Peripheral blood smear
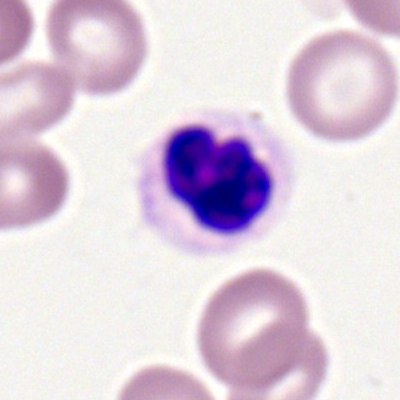
Q: What type of cell is this?
A: It is a neutrophil (segmented).